Bone marrow aspirate smear: 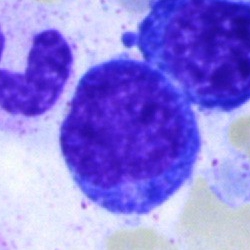Cell: proerythroblast.